May-Grünwald-Giemsa stain. Bone marrow smear. 40× oil immersion: 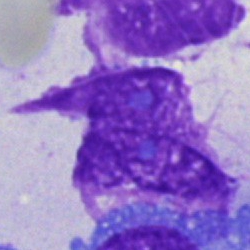 The cell shown is an artifact.